Bone marrow aspirate smear
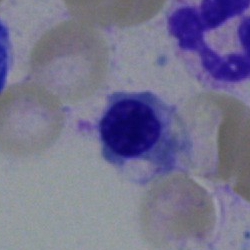 Classification = nucleated red cell.